Bone marrow smear — 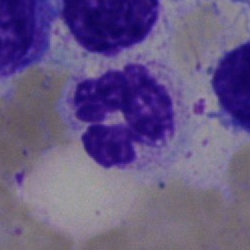Q: Which cell type is shown here?
A: This is a segmented neutrophil.